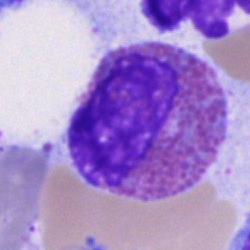

Classification: eosinophil.